Bone marrow smear.
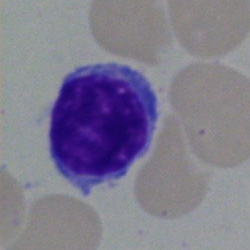 Q: Identify the cell.
A: It is a lymphocyte.